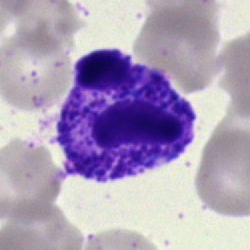
A segmented neutrophil.